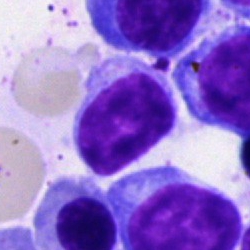
Bone marrow aspirate smear, cell at the center — lymphocyte.